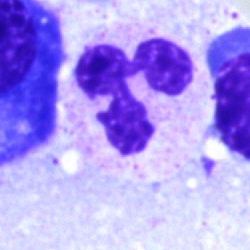

The cell is neutrophil (segmented).